Bone marrow aspirate smear:
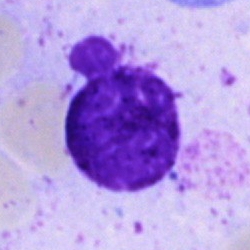

{"cell_type": "artifact"}